Bone marrow smear. 250 by 250 pixels.
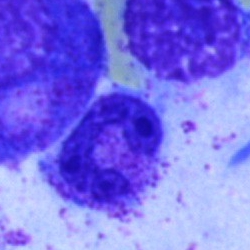
Showing a polymorphonuclear neutrophil.